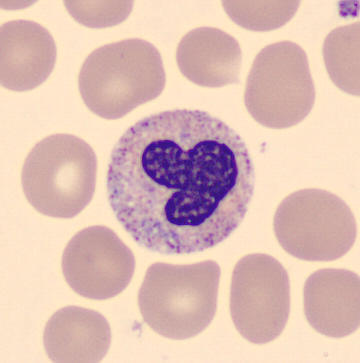 Automated cell imaging (CellaVision DM96); MGG-stained; peripheral blood smear.

A stab cell.